250×250 px; bone marrow aspirate smear; Pappenheim-stained
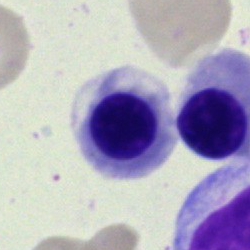
The cell is nucleated red blood cell.